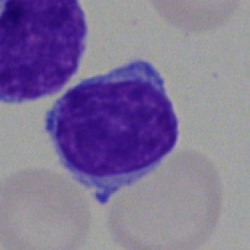The cell shown is a lymphocyte.